Bone marrow aspirate smear
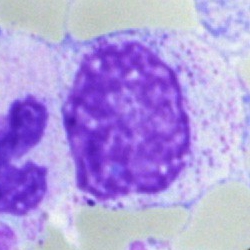 Specimen: bone marrow aspirate smear.
Classification: myelocyte.